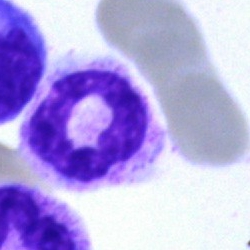
Cell: segmented neutrophil.